Brightfield, 40× oil-immersion objective · bone marrow smear:
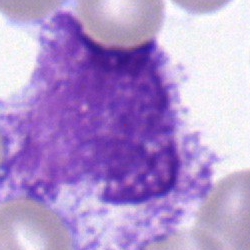

A myelocyte.